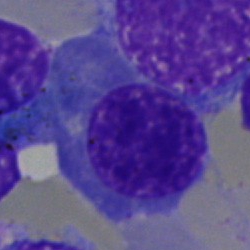A nucleated red blood cell.